MGG-stained; bone marrow smear.
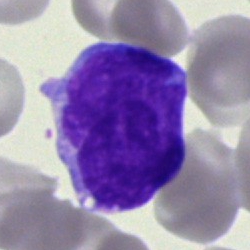
Q: What is the morphological classification of this cell?
A: It is a blast.